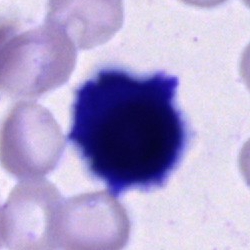Specimen: bone marrow smear.
Cell: unidentifiable cell.